Peripheral blood film — 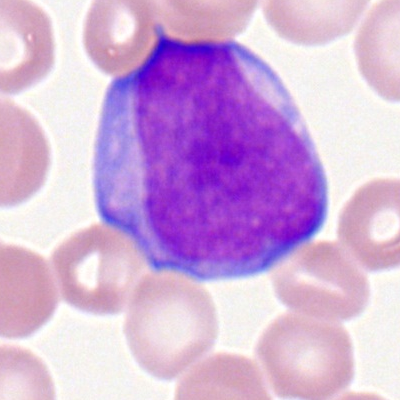

A myeloblast.